Peripheral blood film. Cropped around one cell
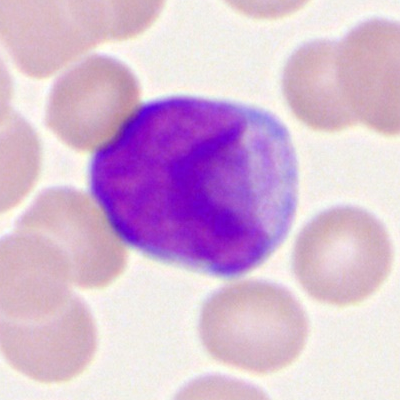Classification = myeloblast.